Bone marrow smear · brightfield, 40× oil-immersion objective
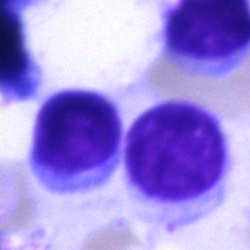 {"cell_type": "lymphocyte"}